Single-cell crop · bone marrow smear · MGG-stained:
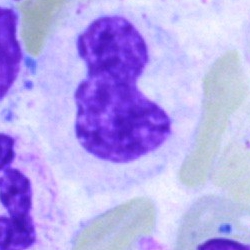

The morphological class is neutrophil (band).